Bone marrow smear:
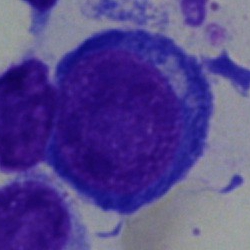
Erythroblast.